Bone marrow smear:
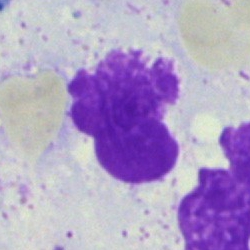
Morphology — artifact.